Pappenheim-stained. Bone marrow aspirate smear. Field centered on one cell
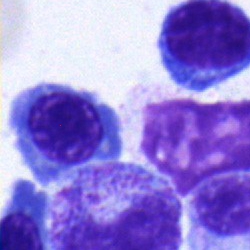The cell shown is an erythroblast.